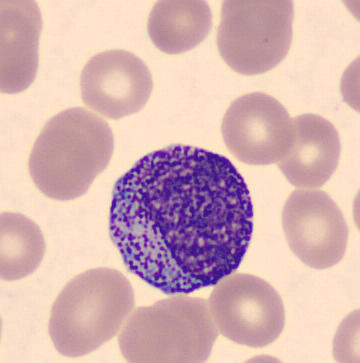

Showing a promyelocyte. Image: Peripheral blood film · May Grünwald-Giemsa stain.